250×250. Bone marrow smear — 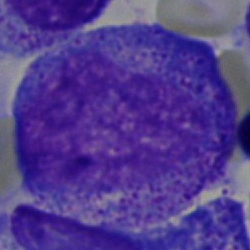Showing a promyelocyte.